Bone marrow aspirate smear: 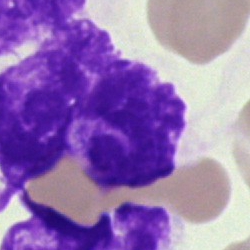
The cell shown is an artefact.